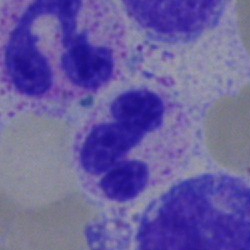Q: What cell is this?
A: Segmented neutrophil.